250×250 px; bone marrow smear.
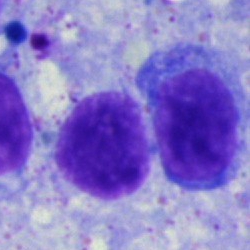 Cell: lymphocyte.